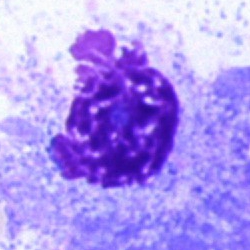

{"cell_type": "artefact"}